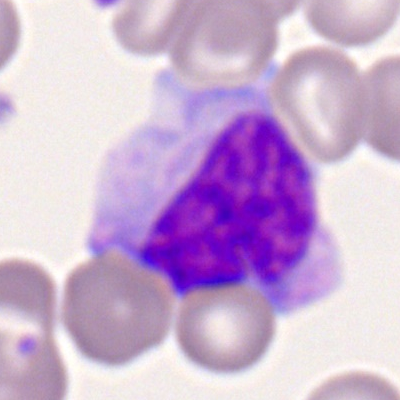 Peripheral blood film, cell at the center — monocyte.